Bone marrow smear: 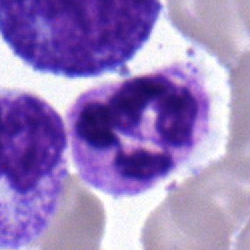{"cell_type": "polymorphonuclear neutrophil", "lineage": "myeloid"}